250×250 · bone marrow aspirate smear · MGG-stained:
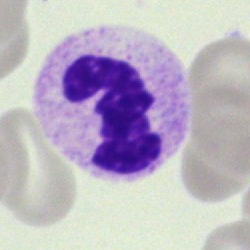 Morphological class — neutrophil (segmented).